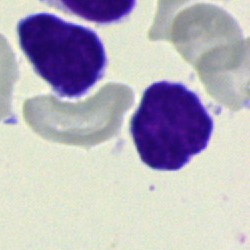The cell shown is a lymphocyte.